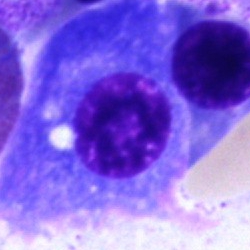Morphology consistent with a plasma cell.